Bone marrow smear: 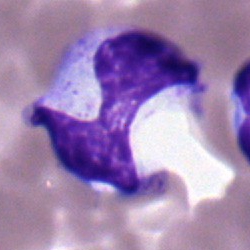 Specimen: bone marrow smear.
Cell type: band neutrophil.
Lineage: myeloid.